Field centered on one cell. Bone marrow smear — 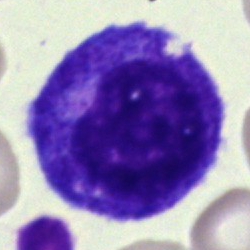
Q: What is the morphological classification of this cell?
A: Promyelocyte.